Bone marrow smear — 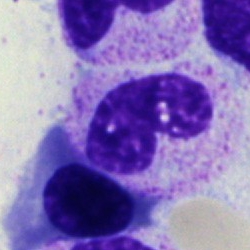

Morphology → band-form neutrophil.